Peripheral blood smear.
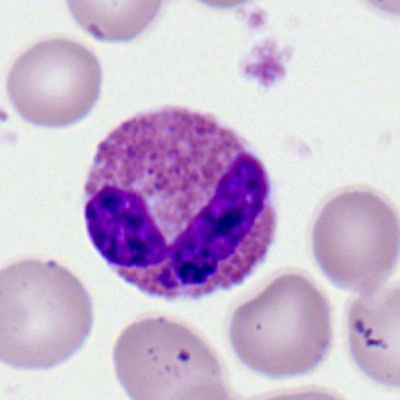Impression — eosinophil.